Peripheral blood smear: 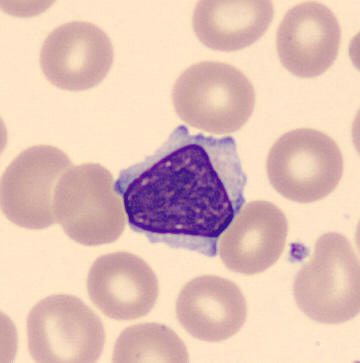Q: What is this?
A: A lymphocyte.